Peripheral blood smear · 360×363.
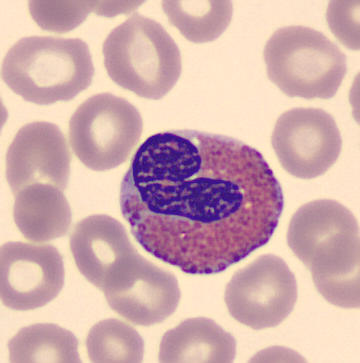
Eosinophil.